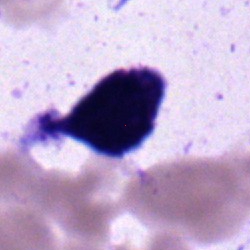Cell type = lymphocyte.